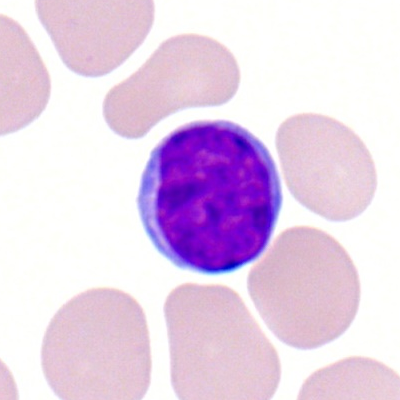Classification: typical lymphocyte.